Bone marrow aspirate smear · May-Grünwald-Giemsa stain · brightfield, 40× oil-immersion objective.
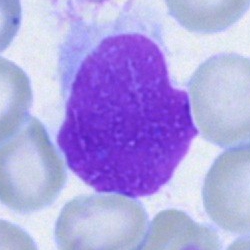
The cell shown is an artefact.